Single-cell crop · bone marrow aspirate smear.
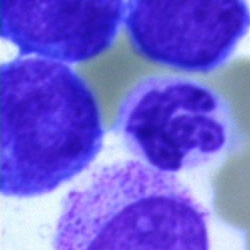
Morphology consistent with a segmented neutrophil.